Bone marrow aspirate smear
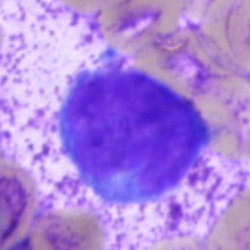Q: What is the morphological classification of this cell?
A: Blast.